Brightfield microscopy, 40× oil immersion. Bone marrow aspirate smear.
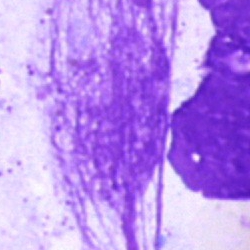Cell at the center identified as an artefact.